Bone marrow aspirate smear; 250×250 px; Pappenheim-stained: 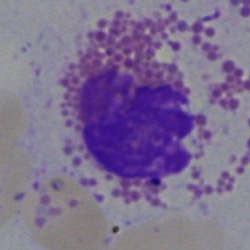 Q: What is shown here?
A: It is an eosinophilic granulocyte.